Bone marrow aspirate smear. Field centered on one cell.
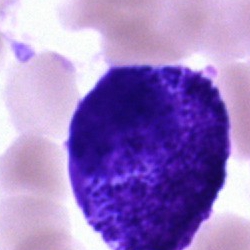 Cell at the center identified as a blast.